Bone marrow aspirate smear.
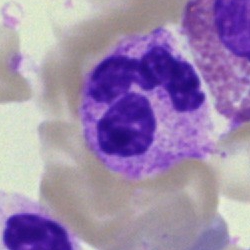

Neutrophil (segmented).